Bone marrow smear. May-Grünwald-Giemsa/Pappenheim stain. Cropped around one cell — 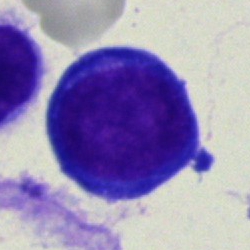A pronormoblast.